Bone marrow smear. Cell of interest centered in the field.
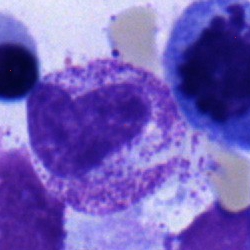Specimen: bone marrow smear.
Cell: metamyelocyte.